Pappenheim-stained. Bone marrow aspirate smear — 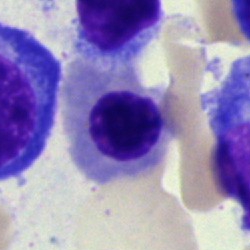

Q: What is shown here?
A: This is a nucleated red blood cell.